Bone marrow smear.
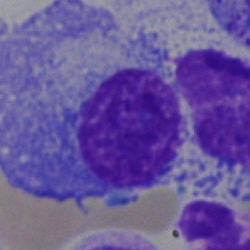

This is a plasma cell.